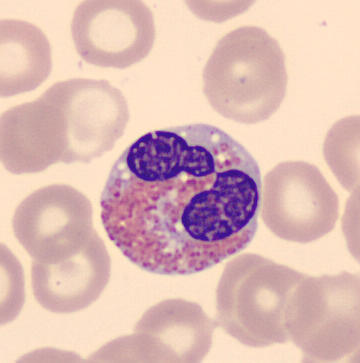An eosinophilic granulocyte.